Bone marrow smear; brightfield, 40× oil-immersion objective — 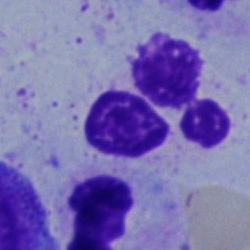Specimen: bone marrow smear.
Classification: neutrophil (segmented).
Lineage: myeloid.